Peripheral blood film; single-cell crop; image size 400×400.
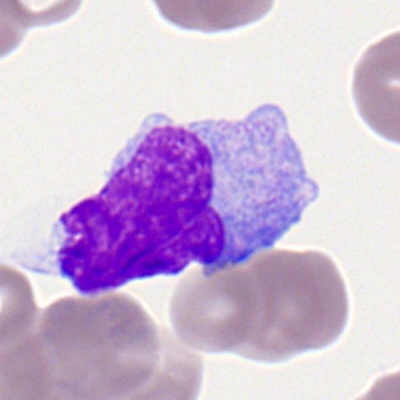 Cell type = monocyte.